Bone marrow smear
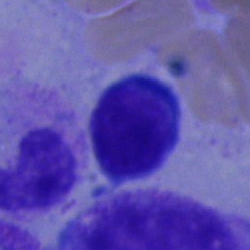Cell at the center identified as a lymphocyte.